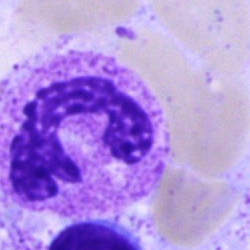
Q: What is shown here?
A: Neutrophil (segmented).